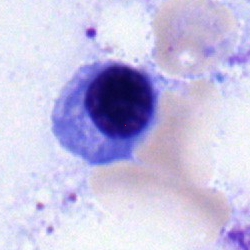
Specimen: bone marrow aspirate smear.
Cell: normoblast.